Bone marrow aspirate smear:
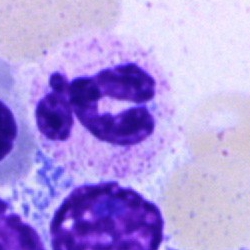
This is a segmented neutrophil.